40× oil immersion · bone marrow aspirate smear · cropped around one cell — 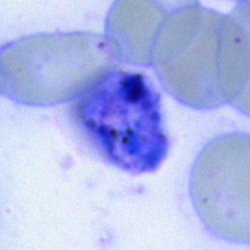

Morphological class = artefact.